Bone marrow aspirate smear.
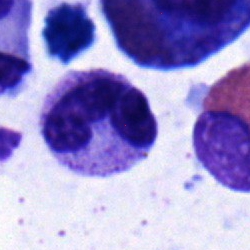 Morphological class: neutrophil (band).